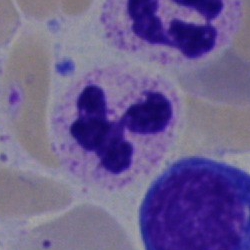 Cell type: segmented neutrophil.